Brightfield microscopy, 40× oil immersion · bone marrow smear · cropped around one cell
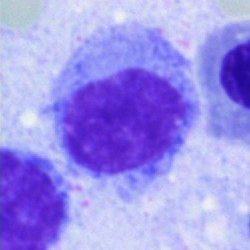

Cell type = hairy cell.